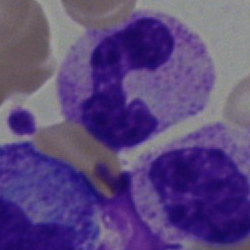Morphology consistent with a neutrophil (segmented).